Bone marrow smear — 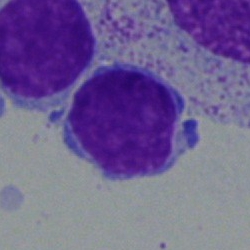

Showing a lymphocyte.